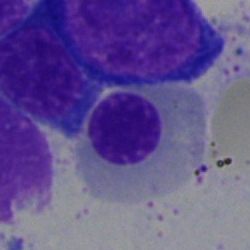 Specimen: bone marrow smear.
Cell: erythroblast.
Lineage: erythroid.